Bone marrow smear. Cropped around one cell: 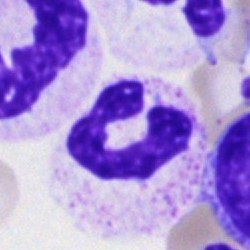Specimen: bone marrow smear.
Classification: polymorphonuclear neutrophil.
Lineage: myeloid.